Bone marrow smear. Pappenheim-stained. 40× oil immersion:
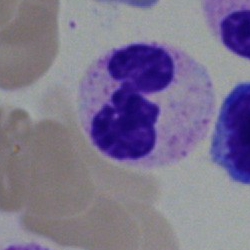

Morphology consistent with a neutrophil (segmented).